May-Grünwald-Giemsa/Pappenheim stain. Bone marrow smear. 40× objective, oil immersion: 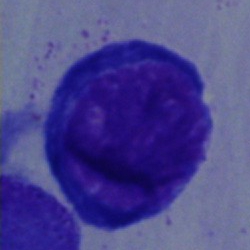

Q: What is the morphological classification of this cell?
A: It is a pronormoblast.